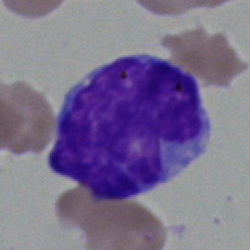 Blast.